Bone marrow aspirate smear · 40× objective, oil immersion.
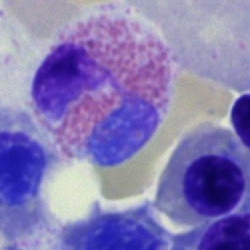

Classification — eosinophil.